Peripheral blood film. Cell of interest centered in the field
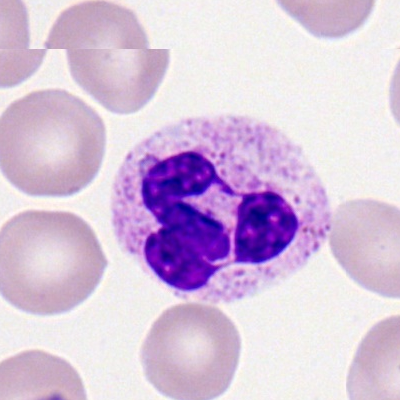 Cell at the center identified as a segmented neutrophil.